Bone marrow aspirate smear.
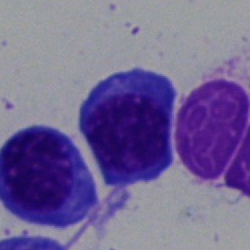 Specimen: bone marrow smear.
Classification: nucleated red cell.
Lineage: erythroid.